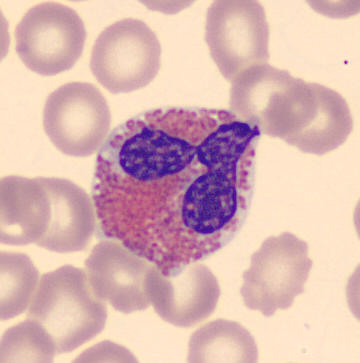

Morphology — eosinophil. Acquisition: Peripheral blood film · CellaVision DM96 digital cell image.